Bone marrow smear; May-Grünwald-Giemsa stain: 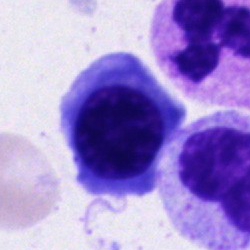
Morphology consistent with an erythroblast.